May-Grünwald-Giemsa/Pappenheim stain · bone marrow aspirate smear · 40× objective, oil immersion — 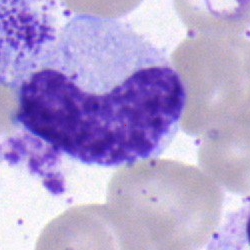

Q: What is the morphological classification of this cell?
A: It is a stab cell.